Bone marrow aspirate smear: 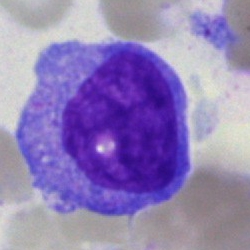Morphological class = blast.